Bone marrow aspirate smear · single-cell crop · May-Grünwald-Giemsa/Pappenheim stain:
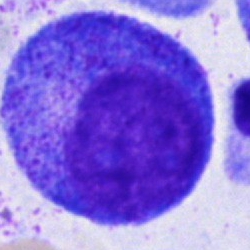
Morphological class: progranulocyte.